Bone marrow smear
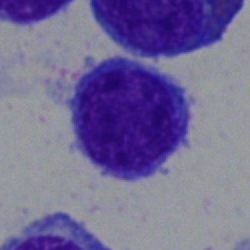The classification is lymphocyte.